Bone marrow aspirate smear — 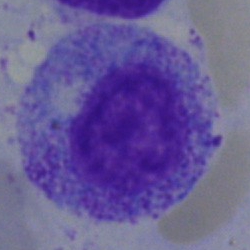
Showing a promyelocyte.